Peripheral blood film: 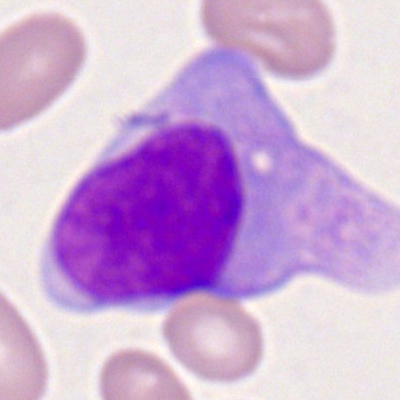 Morphological class: monoblast.